Bone marrow smear
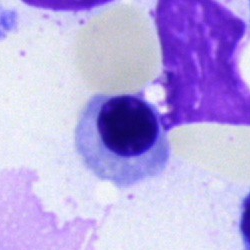
Impression — erythroblast.